Bone marrow smear — 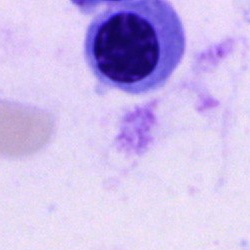Morphology → normoblast.